May-Grünwald-Giemsa stain. Bone marrow aspirate smear. 40× oil immersion — 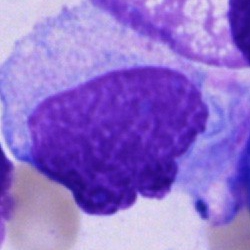

An artifact.